May-Grünwald-Giemsa/Pappenheim stain. Brightfield microscopy, 40× oil immersion. Bone marrow aspirate smear:
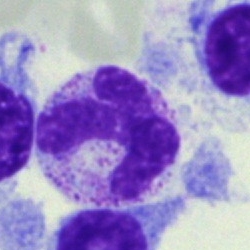

Morphology → segmented neutrophil.